Bone marrow smear: 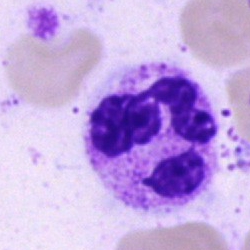 Impression — neutrophil (segmented).